Bone marrow aspirate smear — 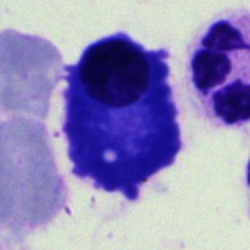 Showing a plasmacyte.